Peripheral blood film: 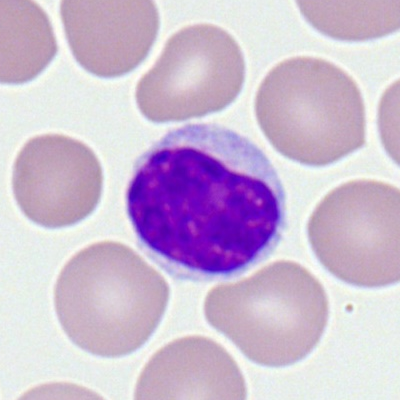

The morphological class is typical lymphocyte.